Bone marrow aspirate smear; single-cell crop — 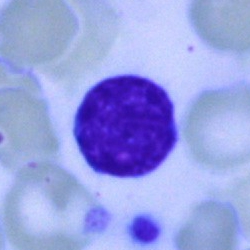 Impression → lymphocyte.